Bone marrow aspirate smear. 250 by 250 pixels.
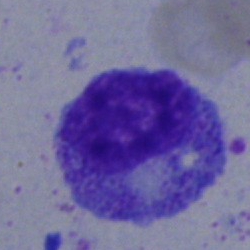
Q: What is the morphological classification of this cell?
A: This is a myelocyte.